MGG-stained; bone marrow aspirate smear; 250 by 250 pixels
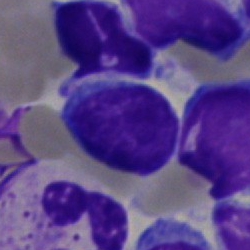Showing a lymphocyte.